Peripheral blood film; image size 400×400.
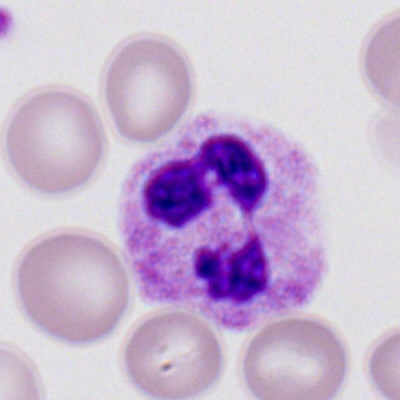 Cell type = polymorphonuclear neutrophil.